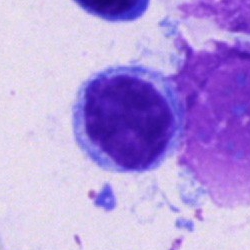Cell at the center identified as a lymphocyte.